May-Grünwald-Giemsa/Pappenheim stain · bone marrow aspirate smear:
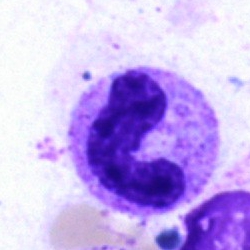
Q: What type of cell is this?
A: It is a stab cell.